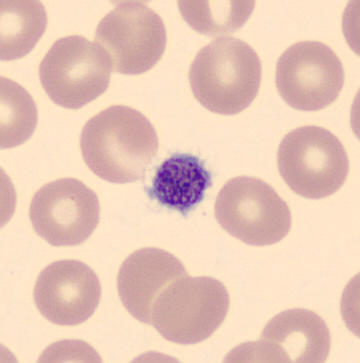Classification: platelet.

Image: Peripheral blood smear; CellaVision DM96 digital cell image.